Bone marrow smear: 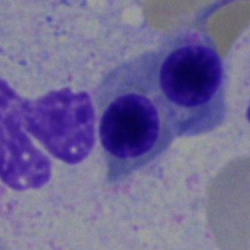{"cell_type": "nucleated red cell", "lineage": "erythroid"}